Bone marrow smear. 40× objective, oil immersion. 250×250 px: 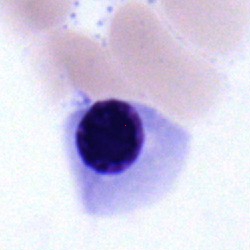

Q: What is the morphological classification of this cell?
A: This is a normoblast.